Bone marrow smear: 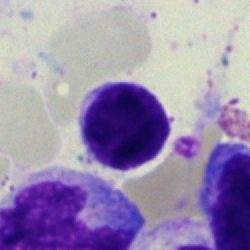
Classification: lymphocyte.